40× objective, oil immersion · bone marrow smear:
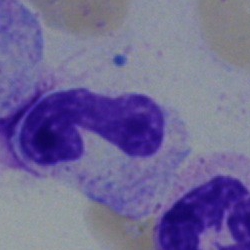This is a band neutrophil.